Bone marrow smear. 250 by 250 pixels. Single-cell crop.
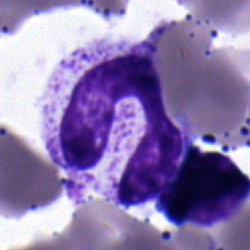

Q: Identify the cell.
A: Band neutrophil.